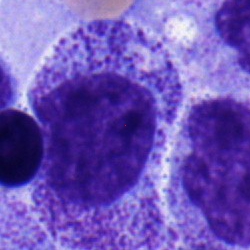
Q: What is the morphological classification of this cell?
A: It is a promyelocyte.